Bone marrow aspirate smear; 250×250 px:
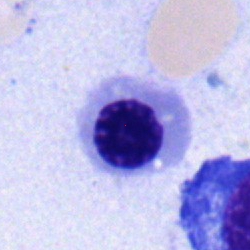
The cell is nucleated red cell.